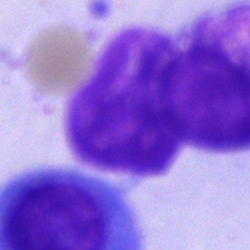

The cell type is artifact.